40× objective, oil immersion · 250 by 250 pixels · bone marrow aspirate smear: 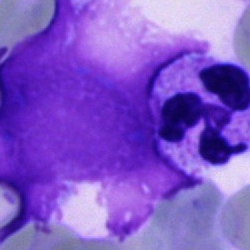

Q: What cell is this?
A: Polymorphonuclear neutrophil.